Single-cell crop · bone marrow aspirate smear: 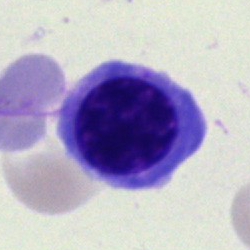

This is a nucleated red blood cell.